40× objective, oil immersion; bone marrow smear: 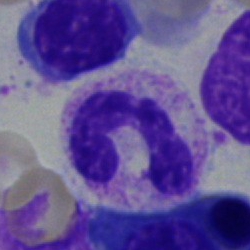
Morphology consistent with a band-form neutrophil.